Bone marrow smear:
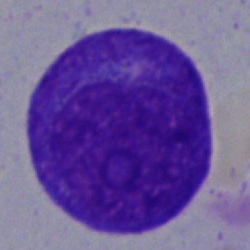

Promyelocyte.